Bone marrow smear
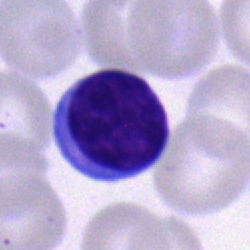
Showing a lymphocyte.